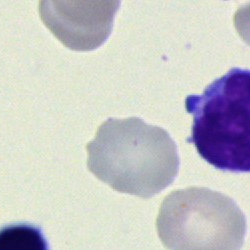 Cell: unidentifiable cell.